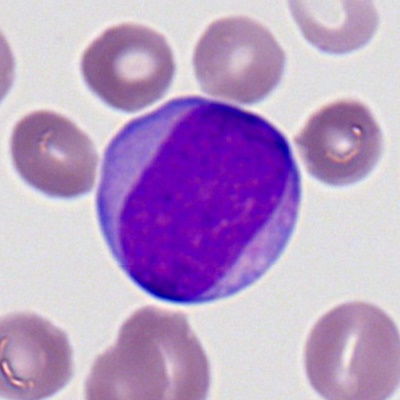Morphological class: myeloid blast.